Bone marrow smear:
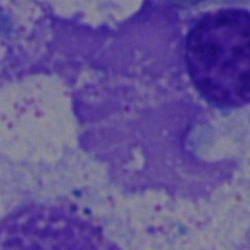

Cell = artefact.